Bone marrow aspirate smear.
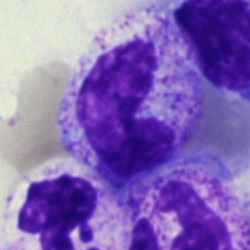
Morphology — band neutrophil.